Peripheral blood smear; Romanowsky-type stain: 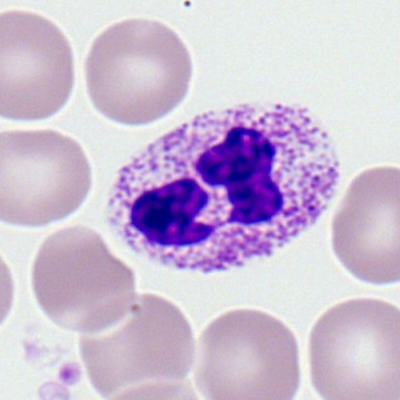

Q: What is the morphological classification of this cell?
A: It is a neutrophil (segmented).